Bone marrow aspirate smear
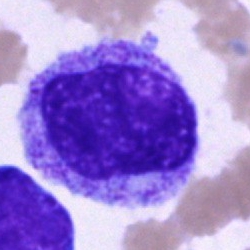Morphological class: progranulocyte.